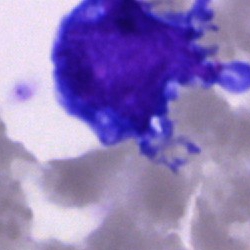 {"cell_type": "blast"}